Field centered on one cell · bone marrow aspirate smear:
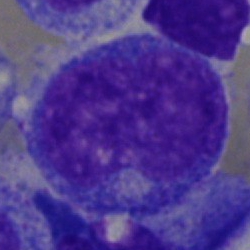Morphological class: progranulocyte.